Peripheral blood smear: 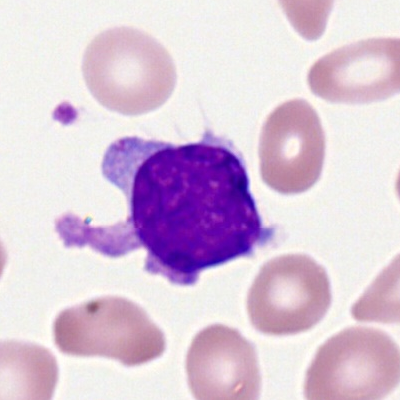Q: Identify the cell.
A: Lymphocyte.